40× objective, oil immersion; bone marrow aspirate smear: 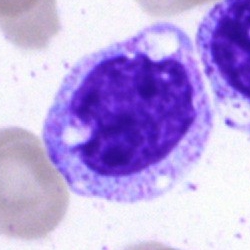

The morphological class is myelocyte.